Field centered on one cell; peripheral blood smear; brightfield, 100× oil-immersion objective:
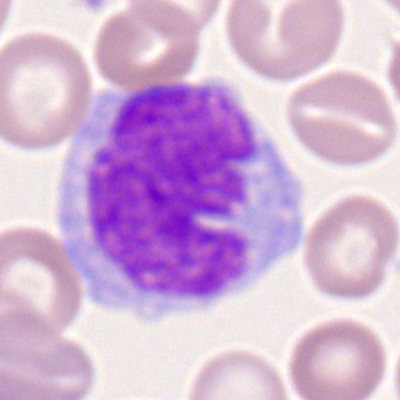
Q: What is the morphological classification of this cell?
A: Monocyte.